Bone marrow aspirate smear.
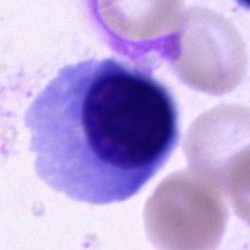 Nucleated red cell.